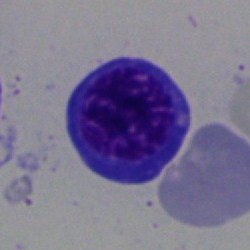 Normoblast.